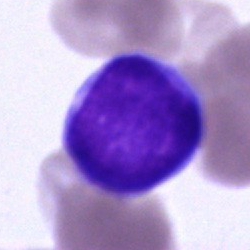
Specimen: bone marrow smear.
Morphological class: blast.